Bone marrow aspirate smear; 40× oil immersion; 250×250 — 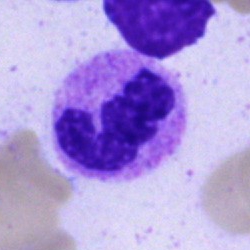
Classification = neutrophil (segmented).